Bone marrow aspirate smear: 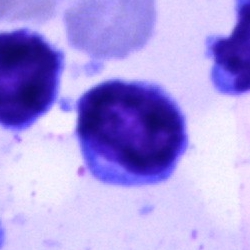 Lymphocyte.